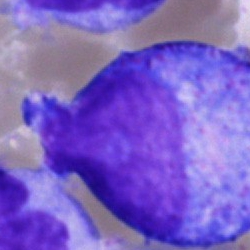
The morphological class is promyelocyte.